Bone marrow aspirate smear
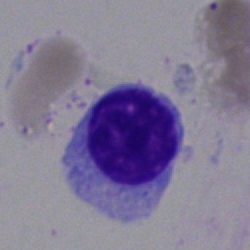Showing a nucleated red blood cell.